Bone marrow aspirate smear.
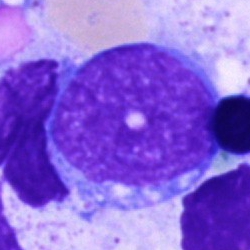 The morphological class is blast.